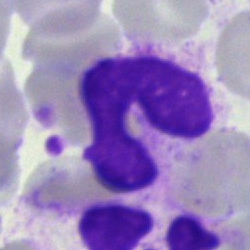

Cell — artefact.